Bone marrow smear · 250×250: 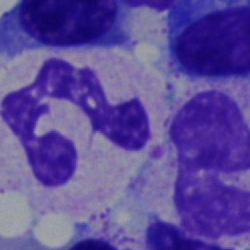Specimen: bone marrow smear.
Cell: segmented neutrophil.